Peripheral blood film:
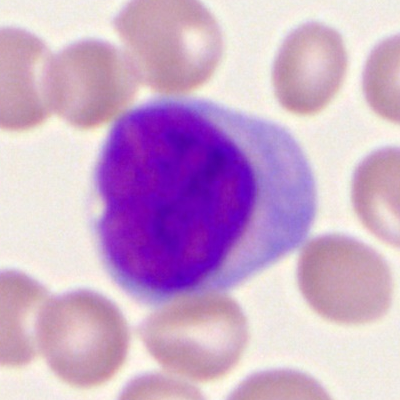

Cell type = myeloid blast.